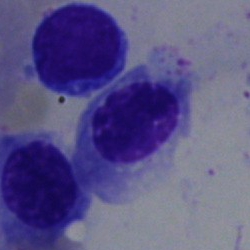
Impression — nucleated red cell.